Bone marrow aspirate smear — 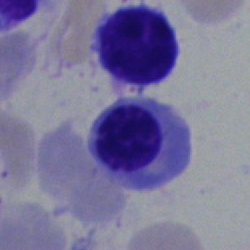

The cell is nucleated red cell.